Bone marrow aspirate smear.
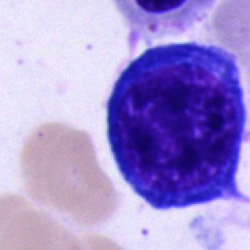

Morphology — pronormoblast.